Bone marrow aspirate smear; cropped around one cell; image size 250×250.
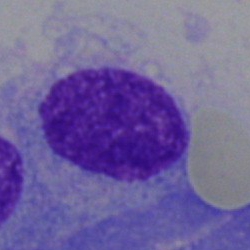

Q: Which cell type is shown here?
A: It is a plasma cell.